CellaVision DM96 · peripheral blood film: 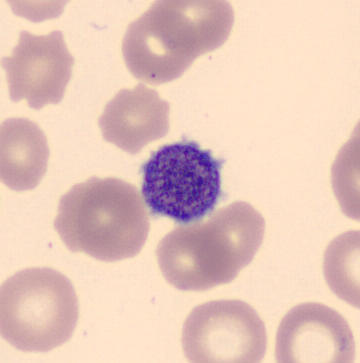

Q: What is this?
A: A thrombocyte.